Bone marrow aspirate smear. Image size 250×250. 40× oil immersion
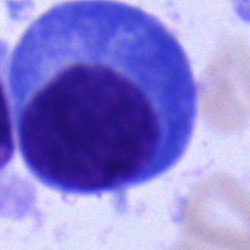 Classification — plasma cell.